Bone marrow smear · May-Grünwald-Giemsa/Pappenheim stain — 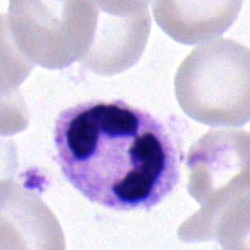 This is a segmented neutrophil.